May-Grünwald-Giemsa/Pappenheim stain. Bone marrow aspirate smear: 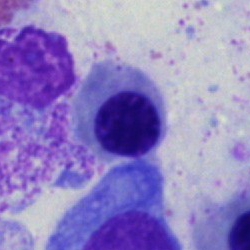
Classification: erythroblast.